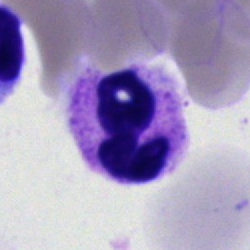 Specimen: bone marrow aspirate smear.
Morphological class: polymorphonuclear neutrophil.
Lineage: myeloid.